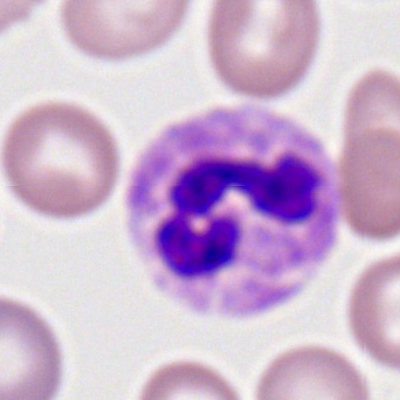 A segmented neutrophil.